Bone marrow smear.
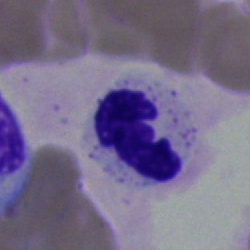 The cell shown is a neutrophil (segmented).